Peripheral blood smear.
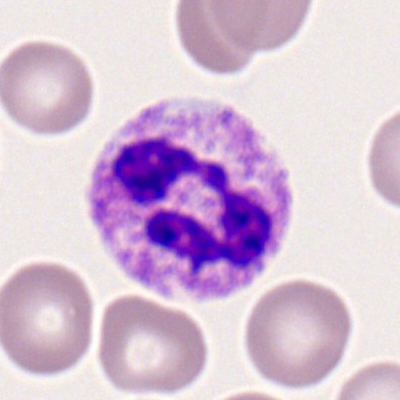
This is a neutrophil (segmented).